Field centered on one cell; bone marrow smear:
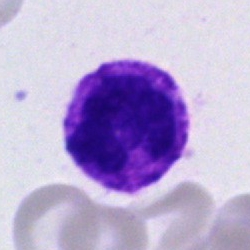

Q: Identify the cell.
A: This is a basophilic granulocyte.